Bone marrow smear
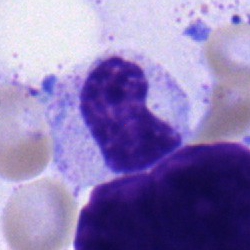
Morphological class = metamyelocyte.